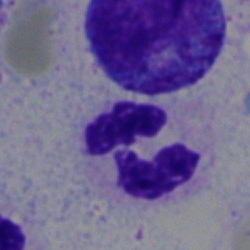 Specimen: bone marrow smear.
Morphological class: neutrophil (segmented).
Lineage: myeloid.